Bone marrow aspirate smear: 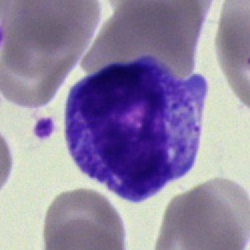Cell type — myelocyte.